Bone marrow aspirate smear — 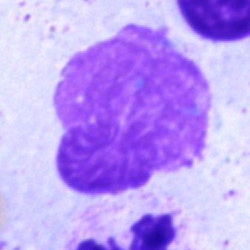 Classification = artifact.